Bone marrow smear. Cell of interest centered in the field.
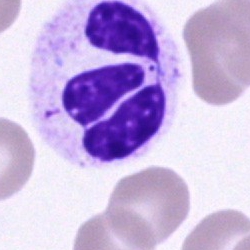

A neutrophil (segmented).